Bone marrow aspirate smear.
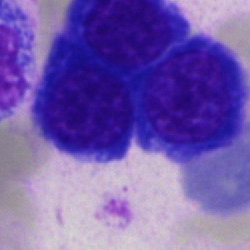

Cell type = normoblast.